Single-cell crop; bone marrow smear; Pappenheim-stained
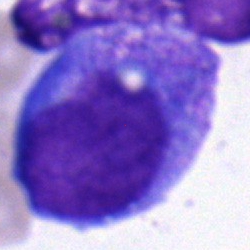Cell type: promyelocyte.